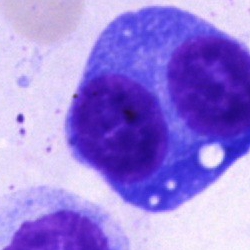
Single-cell crop from a bone marrow smear: plasma cell.